Peripheral blood smear
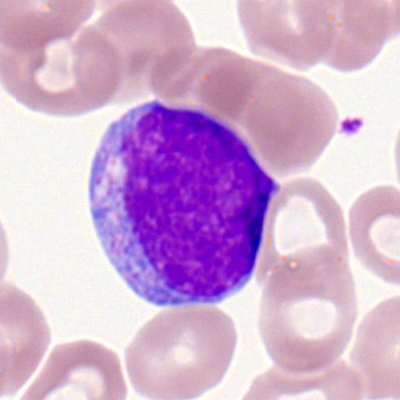Specimen: peripheral blood film.
Classification: myeloid blast.
Lineage: myeloid.